Peripheral blood smear · Romanowsky-stained: 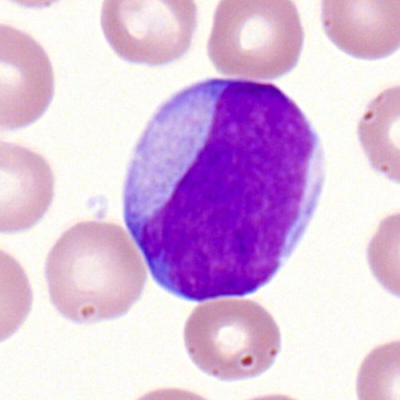
The morphological class is myeloid blast.